Bone marrow aspirate smear · 250×250 px.
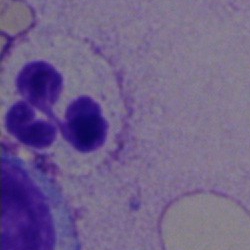Classification — neutrophil (segmented).